Peripheral blood film
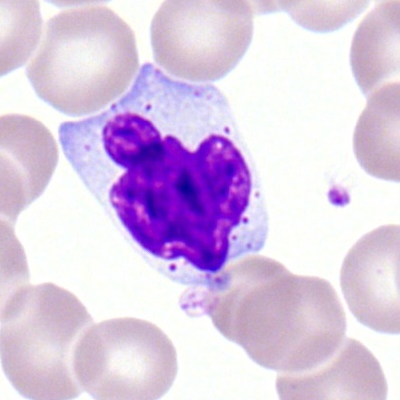

{"cell_type": "lymphocyte", "lineage": "lymphoid"}